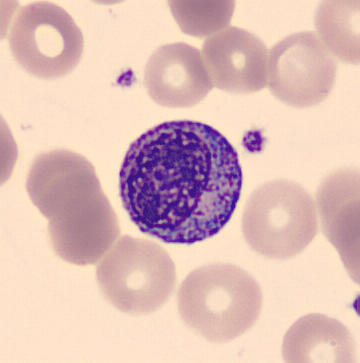

This is a myelocyte. Acquisition: Peripheral blood smear.